250 by 250 pixels; Pappenheim-stained; bone marrow aspirate smear
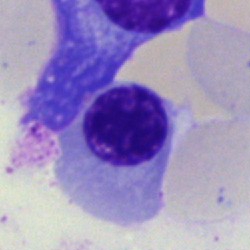
Q: Which cell type is shown here?
A: Nucleated red cell.